Bone marrow aspirate smear.
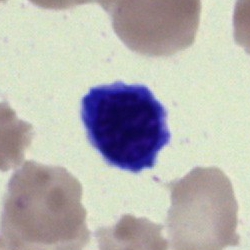
Morphology consistent with a lymphocyte.